Bone marrow aspirate smear: 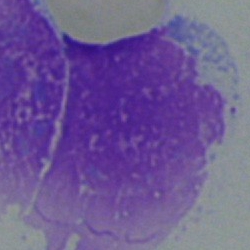 Morphological class = artifact.